Bone marrow smear · cell of interest centered in the field · Pappenheim-stained:
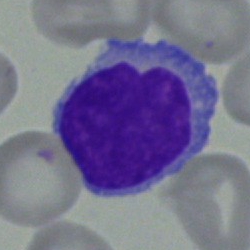
This is a blast cell.